Pappenheim-stained. Bone marrow smear — 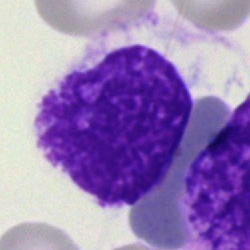 Classification — artifact.